Cell of interest centered in the field; May-Grünwald-Giemsa stain; bone marrow aspirate smear:
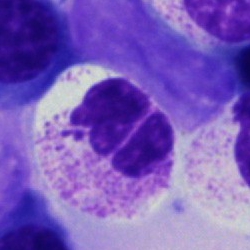
Segmented neutrophil.